250×250 px · May-Grünwald-Giemsa stain · bone marrow smear
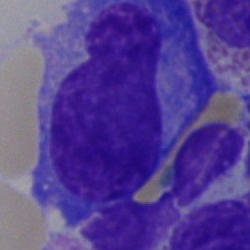A plasmacyte.